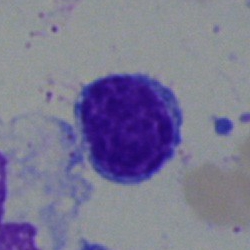 Q: What is the morphological classification of this cell?
A: A lymphocyte.